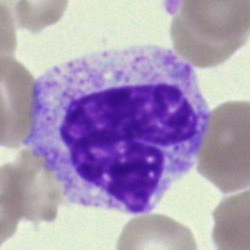
Morphology → neutrophil (band).